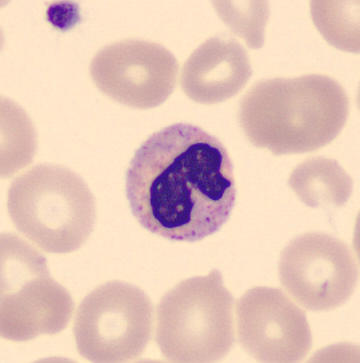 Image: Peripheral blood film. Imaged on a CellaVision DM96 analyser.
Cell — stab cell.